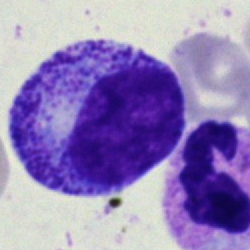
Morphology consistent with a myelocyte.